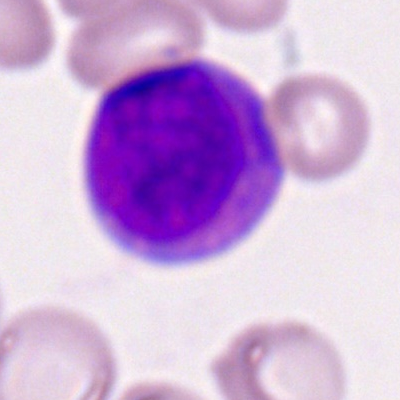
The classification is myeloid blast.